Bone marrow smear: 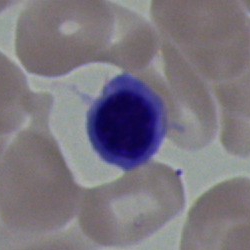
The classification is normoblast.